Bone marrow smear · image size 250×250 · 40× objective, oil immersion: 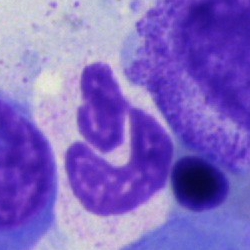Q: What type of cell is this?
A: This is a polymorphonuclear neutrophil.